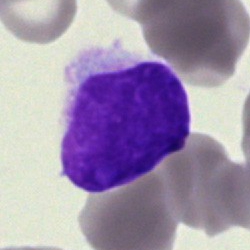Morphology consistent with an artifact.